Bone marrow smear — 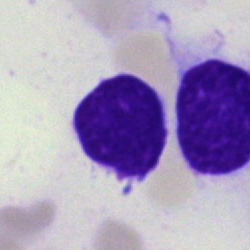 Specimen: bone marrow smear.
Cell type: lymphocyte.